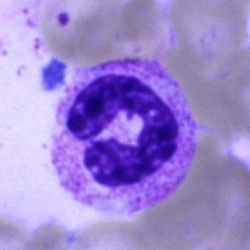
Q: What type of cell is this?
A: It is a segmented neutrophil.